Bone marrow smear:
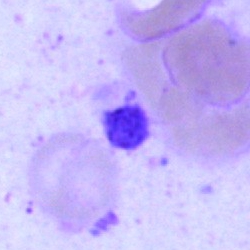

Q: What is shown here?
A: It is an artefact.